Field centered on one cell; 250×250; bone marrow smear
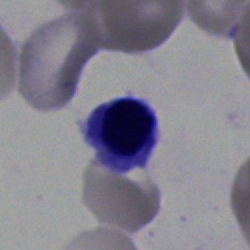

A nucleated red blood cell.